250×250 px. Bone marrow smear
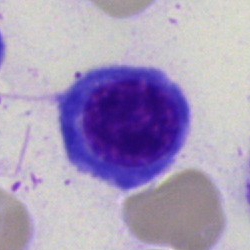
Morphology consistent with a normoblast.